Bone marrow aspirate smear. May-Grünwald-Giemsa/Pappenheim stain. 40× oil immersion — 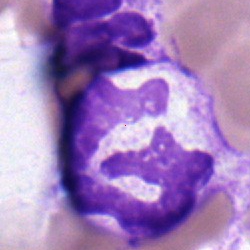
Q: Which cell type is shown here?
A: Polymorphonuclear neutrophil.